Bone marrow smear; 40× objective, oil immersion — 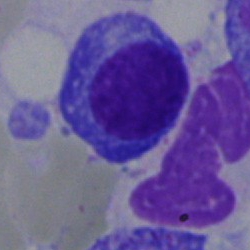
Morphology consistent with a plasmacyte.